Peripheral blood film — 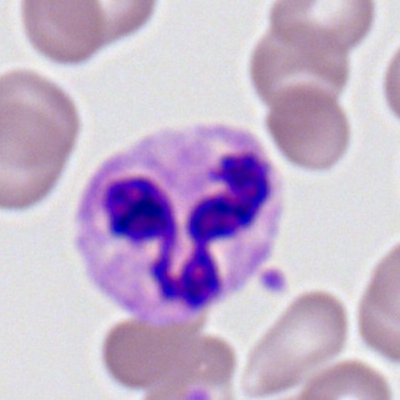
Q: What cell is this?
A: Segmented neutrophil.